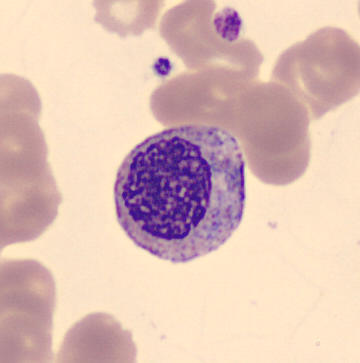
Acquisition: 360×363 · peripheral blood film.

A myelocyte.